250×250 px · bone marrow aspirate smear · cropped around one cell
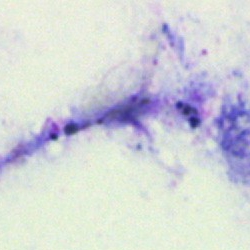

Cell type: artifact.